Romanowsky-stained; peripheral blood smear; 400×400
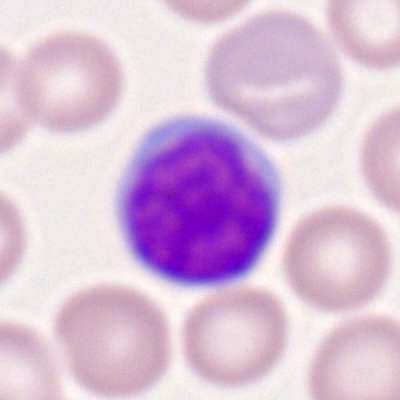
Specimen: peripheral blood smear.
Morphological class: typical lymphocyte.